Peripheral blood smear — 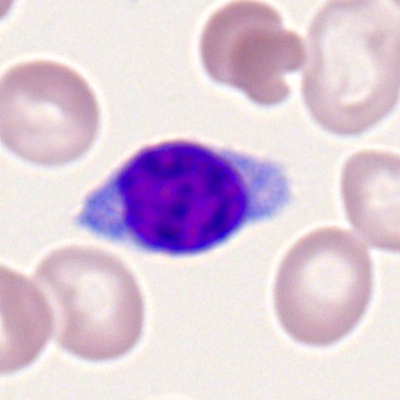Cell = typical lymphocyte.